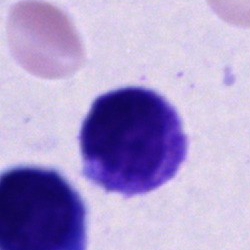
Cell: unidentifiable cell.